250×250. Bone marrow smear — 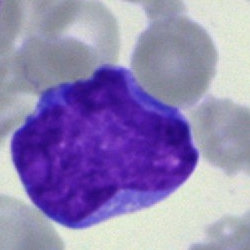
The cell is blast.